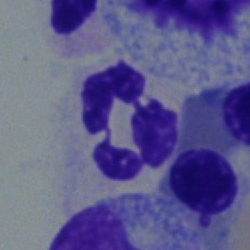
Classification = neutrophil (segmented).